Bone marrow smear
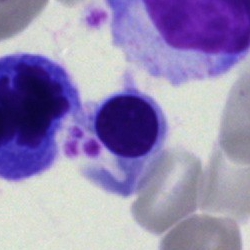{"cell_type": "erythroblast", "lineage": "erythroid"}